Bone marrow aspirate smear
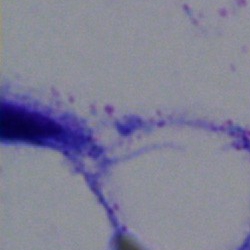

Specimen: bone marrow smear.
Cell: artifact.